Brightfield, 40× oil-immersion objective. Bone marrow smear. 250×250 px.
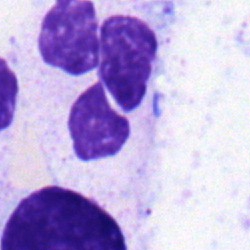

Q: What type of cell is this?
A: This is a segmented neutrophil.